40× objective, oil immersion; field centered on one cell; bone marrow smear
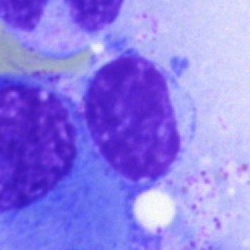
Classification — artifact.